Bone marrow smear
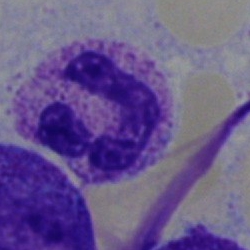

Showing a polymorphonuclear neutrophil.